Bone marrow smear
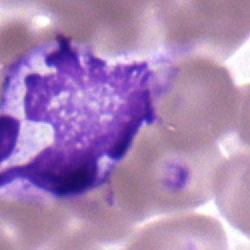Showing a polymorphonuclear neutrophil.